Bone marrow smear — 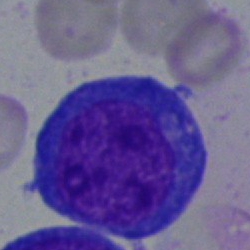Specimen: bone marrow aspirate smear.
Cell: blast.